Peripheral blood smear · Romanowsky-type stain:
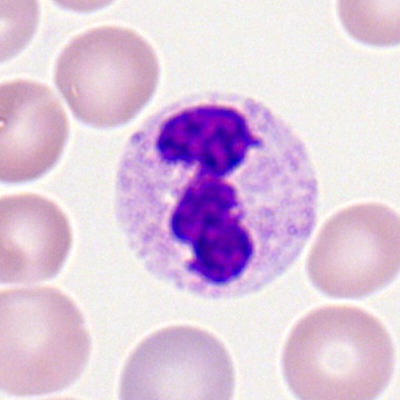 Specimen: peripheral blood film.
Morphological class: segmented neutrophil.
Lineage: myeloid.